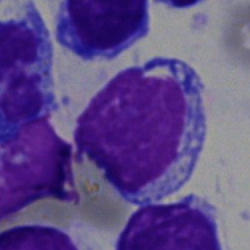

Q: Identify the cell.
A: A lymphocyte.